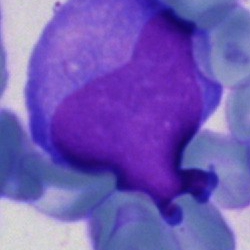
Bone marrow smear showing a blast.